Single-cell crop · image size 250×250 · bone marrow aspirate smear:
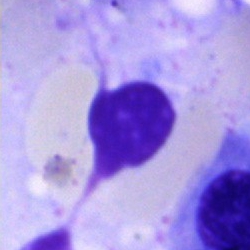 The cell type is artifact.